Brightfield, 40× oil-immersion objective · bone marrow smear — 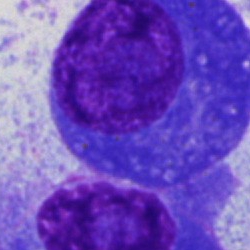This is a plasma cell.